Bone marrow aspirate smear:
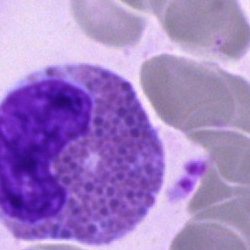

Q: What is shown here?
A: This is an eosinophil.